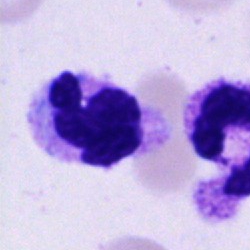
The cell is segmented neutrophil.